Bone marrow aspirate smear
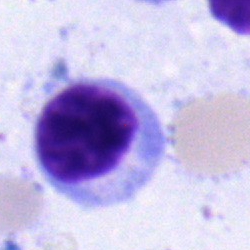The cell shown is a lymphocyte.